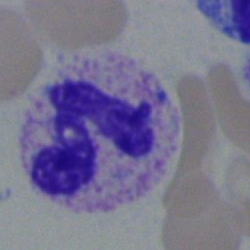
Impression — neutrophil (segmented).